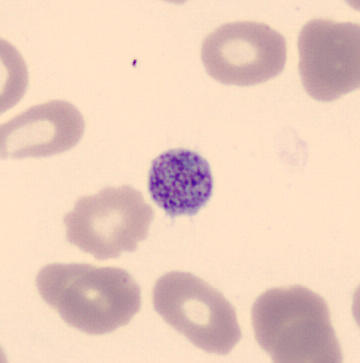 A platelet.

Acquisition: CellaVision DM96 digital cell image; peripheral blood film.